Field centered on one cell; brightfield microscopy, 40× oil immersion; bone marrow aspirate smear: 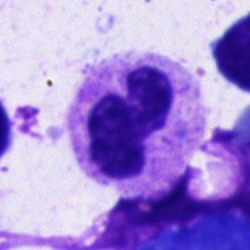
Neutrophil (segmented).